250×250 · bone marrow aspirate smear.
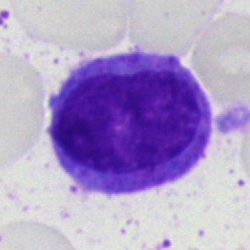
Classification — blast.